Bone marrow smear
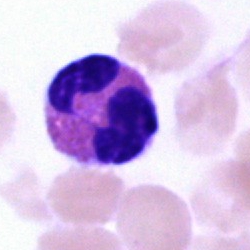
Specimen: bone marrow aspirate smear.
Classification: eosinophilic granulocyte.
Lineage: myeloid.